Bone marrow aspirate smear · cropped around one cell · May-Grünwald-Giemsa/Pappenheim stain
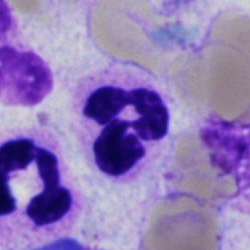

This is a polymorphonuclear neutrophil.